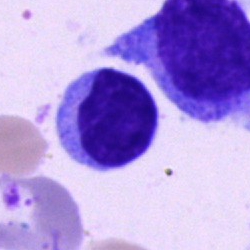
The cell shown is a lymphocyte.